Image size 250×250. Bone marrow aspirate smear. Brightfield microscopy, 40× oil immersion — 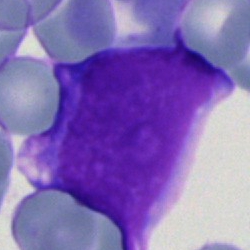

Showing a blast cell.